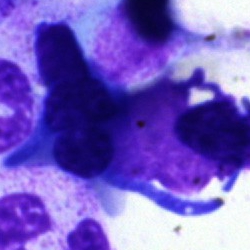
This is an artifact.